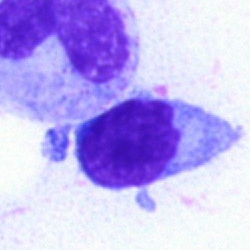

This is a lymphocyte.